Bone marrow smear — 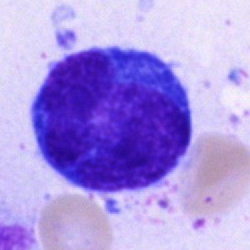
Q: What cell is this?
A: It is a pronormoblast.